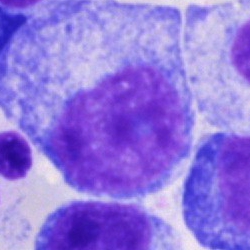Bone marrow aspirate smear, cell at the center — progranulocyte.